Bone marrow smear:
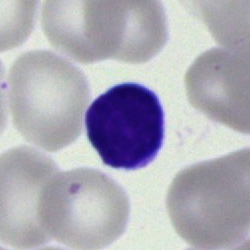Impression — lymphocyte.